Bone marrow aspirate smear: 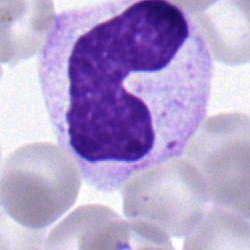Cell at the center identified as a band-form neutrophil.